Pappenheim-stained · bone marrow aspirate smear.
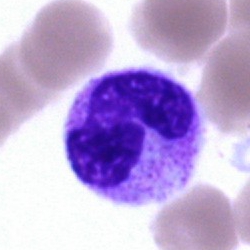
Morphology consistent with a neutrophil (segmented).